250×250 px; bone marrow aspirate smear
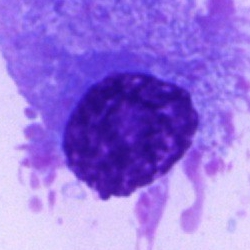

Q: Identify the cell.
A: Plasma cell.